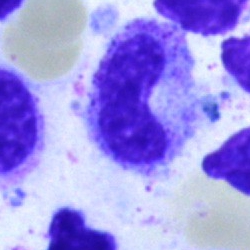

Cell: stab cell.